Bone marrow aspirate smear:
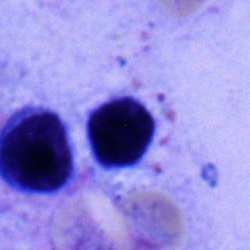

Q: What type of cell is this?
A: A lymphocyte.